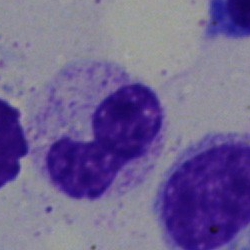

Q: Which cell type is shown here?
A: It is a neutrophil (band).